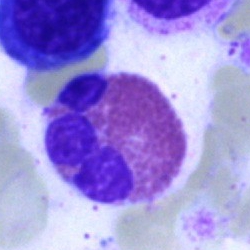

Q: What cell is this?
A: Eosinophil.